Peripheral blood film. M8 digital microscope (Precipoint), 100× oil immersion.
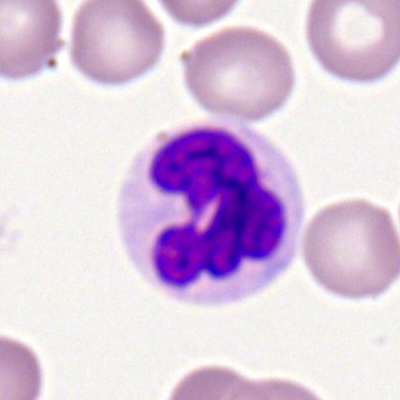
A neutrophil (segmented).